Bone marrow smear — 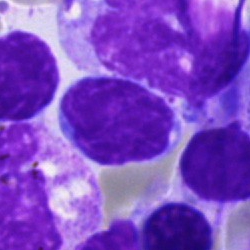

Specimen: bone marrow smear.
Classification: lymphocyte.
Lineage: lymphoid.